Bone marrow smear: 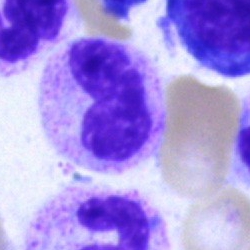Specimen: bone marrow smear.
Cell: stab cell.
Lineage: myeloid.